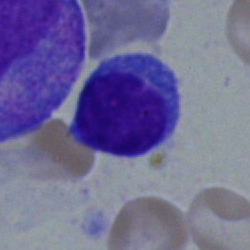

Lymphocyte.